Bone marrow smear: 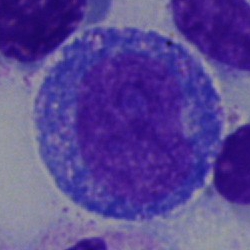
Q: Which cell type is shown here?
A: It is a promyelocyte.